Bone marrow aspirate smear. Pappenheim-stained
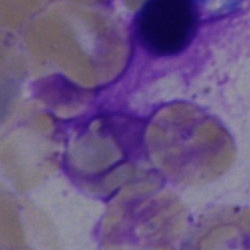

Q: What is shown here?
A: It is an artifact.